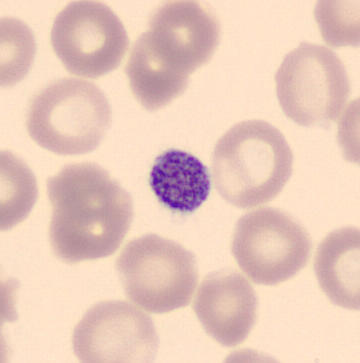 Morphology — thrombocyte. Preparation: Peripheral blood smear.